Bone marrow smear · cropped around one cell
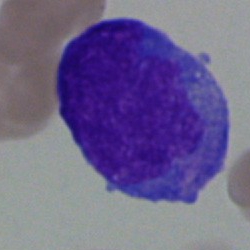

Showing a blast cell.